Bone marrow smear:
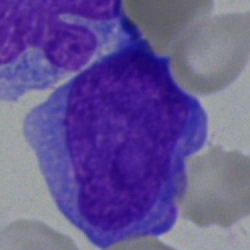 Classification — blast cell.